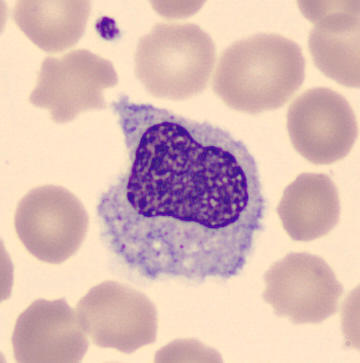 Classification: monocyte. Acquisition: Peripheral blood film.